Bone marrow smear
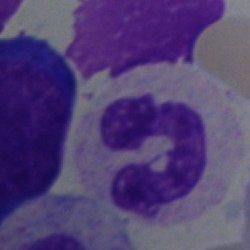
This is a polymorphonuclear neutrophil.